Bone marrow aspirate smear — 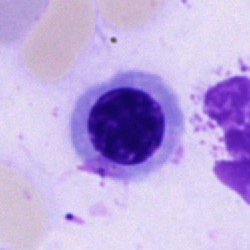

The cell type is nucleated red cell.